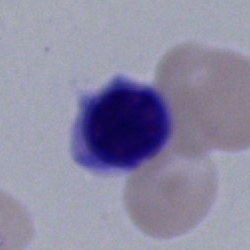Impression → erythroblast.